Image size 250×250. Pappenheim-stained. Bone marrow smear.
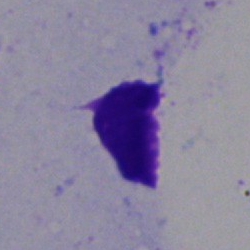 Morphological class: artifact.